Bone marrow smear:
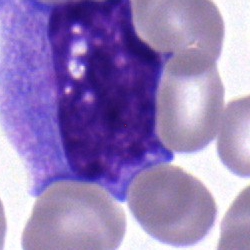
Cell type = monocyte.